250×250 px. Bone marrow smear
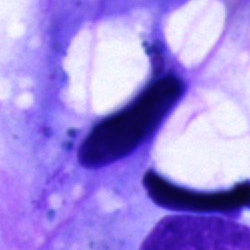Impression — artefact.